Bone marrow aspirate smear — 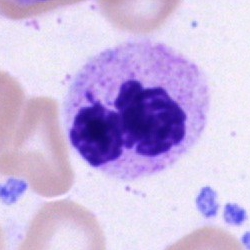
A polymorphonuclear neutrophil.